Bone marrow smear · 250 by 250 pixels.
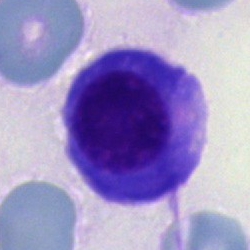
Cell type: nucleated red blood cell.